Peripheral blood smear · M8 digital microscope (Precipoint), 100× oil immersion: 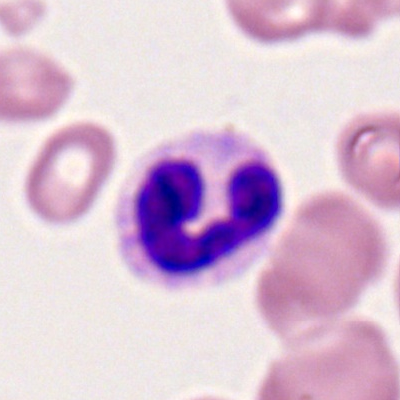 Cell type — polymorphonuclear neutrophil.